Bone marrow aspirate smear; 40× objective, oil immersion
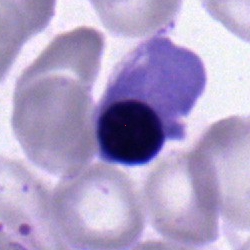

Specimen: bone marrow smear.
Cell type: nucleated red blood cell.
Lineage: erythroid.